Bone marrow aspirate smear:
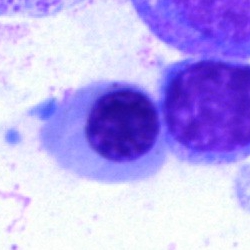

Cell: erythroblast.